Bone marrow smear: 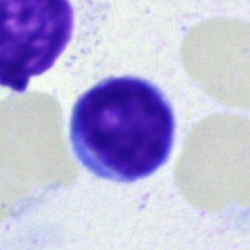

Q: What is shown here?
A: Lymphocyte.